40× oil immersion; bone marrow aspirate smear; 250×250
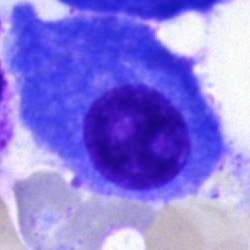 Impression — plasmacyte.